Bone marrow smear · brightfield microscopy, 40× oil immersion.
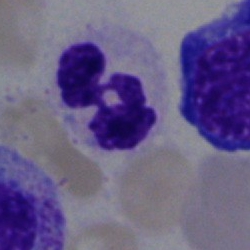Showing a segmented neutrophil.